Bone marrow smear
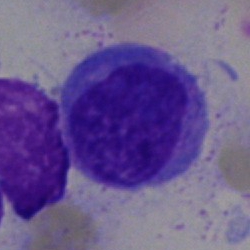
Classification = blast.